Bone marrow smear; field centered on one cell — 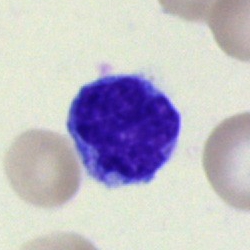

Cell = lymphocyte.